250 by 250 pixels · bone marrow smear
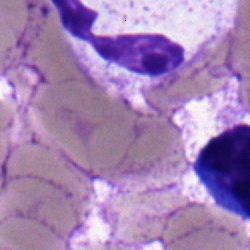
The cell is segmented neutrophil.